Image size 250×250. Bone marrow aspirate smear — 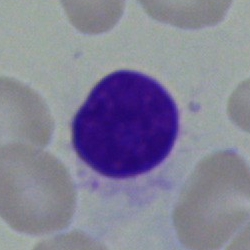
Specimen: bone marrow aspirate smear.
Classification: lymphocyte.
Lineage: lymphoid.